Bone marrow aspirate smear; field centered on one cell: 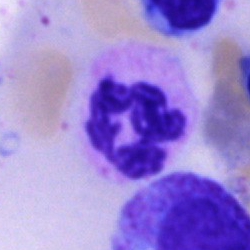The cell shown is a neutrophil (segmented).